Bone marrow aspirate smear
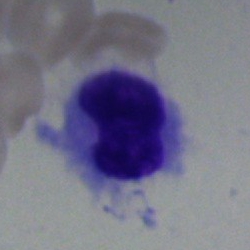 This is a hairy cell.